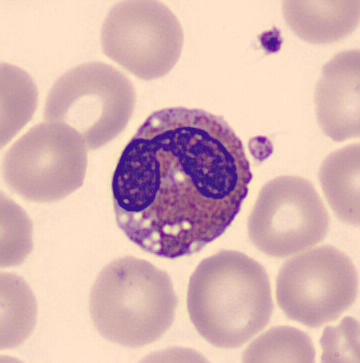 An eosinophil. Peripheral blood film. May Grünwald-Giemsa stain. CellaVision DM96 digital cell image.